Bone marrow aspirate smear
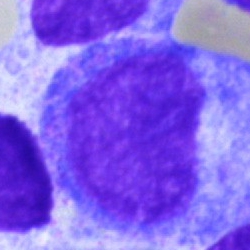 Specimen: bone marrow aspirate smear.
Cell: progranulocyte.
Lineage: myeloid.